250 by 250 pixels; bone marrow smear.
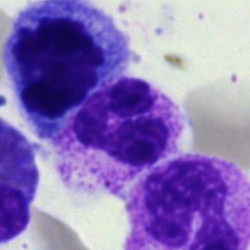

Morphological class = neutrophil (segmented).